May-Grünwald-Giemsa stain · bone marrow smear — 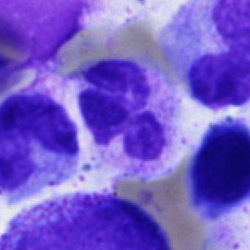Impression — polymorphonuclear neutrophil.